Cropped around one cell; bone marrow aspirate smear:
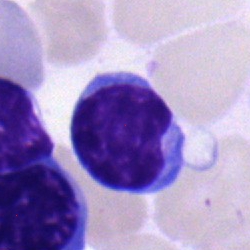

Showing a lymphocyte.